Bone marrow smear. Cell of interest centered in the field. 250×250:
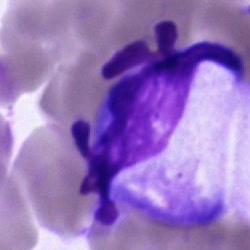

Morphological class — unidentifiable cell.